Bone marrow aspirate smear
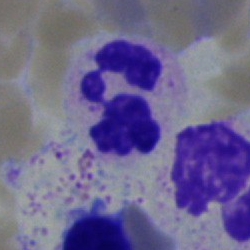
Cell type: neutrophil (segmented).